Bone marrow smear:
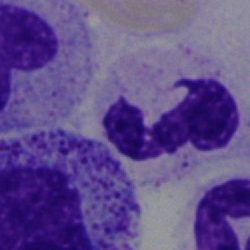
Cell = polymorphonuclear neutrophil.